Cropped around one cell; bone marrow smear: 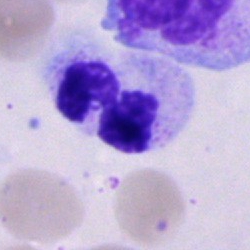

Q: What is shown here?
A: A segmented neutrophil.